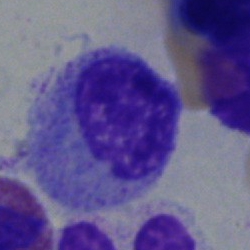 The cell is myelocyte.